Peripheral blood film — 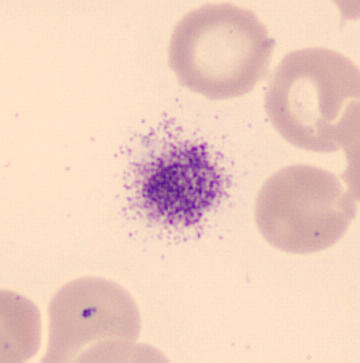Identified as a platelet (thrombocyte).